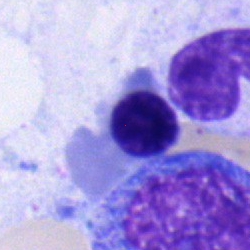 Bone marrow smear showing a normoblast.